Bone marrow aspirate smear: 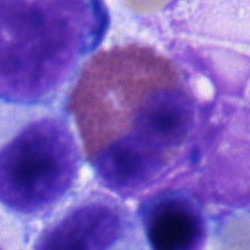 Q: What cell is this?
A: Eosinophilic granulocyte.